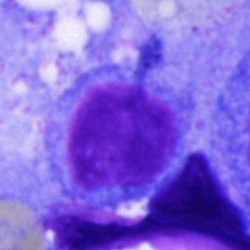This is a blast cell.